Bone marrow smear. 40× objective, oil immersion. 250×250:
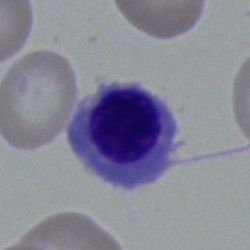The cell shown is a normoblast.